40× oil immersion · bone marrow aspirate smear: 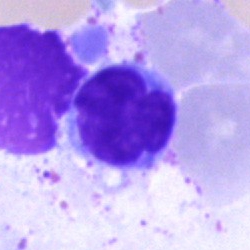 A lymphocyte.